Bone marrow smear
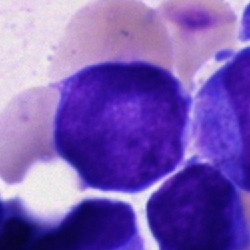
Specimen: bone marrow aspirate smear.
Cell: blast.